Bone marrow smear
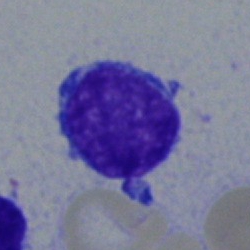 Cell at the center identified as a lymphocyte.